Bone marrow smear.
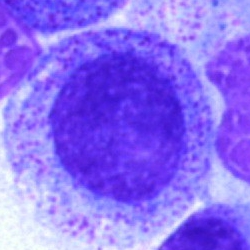Specimen: bone marrow aspirate smear.
Morphological class: myelocyte.